Single-cell crop; 250×250 px; bone marrow smear
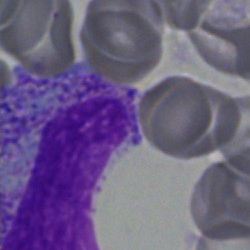 Cell — myelocyte.